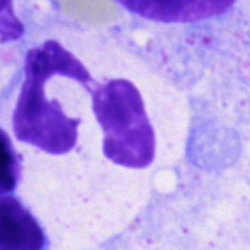 Single-cell crop from a bone marrow smear: segmented neutrophil.